Cell of interest centered in the field · M8 digital microscope (Precipoint), 100× oil immersion · peripheral blood film.
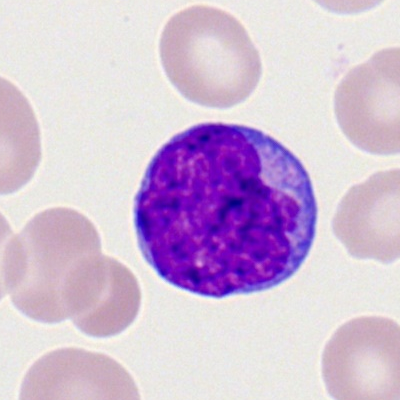
Cell = typical lymphocyte.